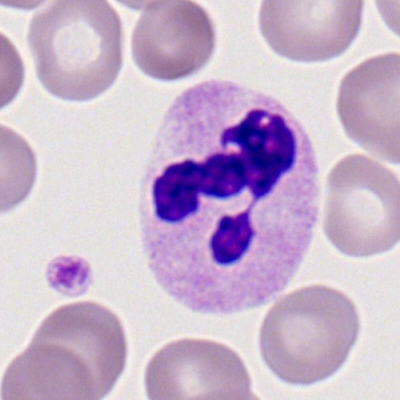 Q: What cell is this?
A: It is a segmented neutrophil.